250 by 250 pixels · bone marrow aspirate smear: 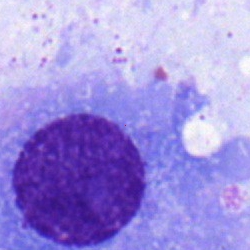Cell at the center identified as a plasmacyte.